Bone marrow aspirate smear:
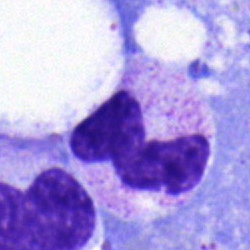

The classification is segmented neutrophil.